250×250 px. Bone marrow aspirate smear:
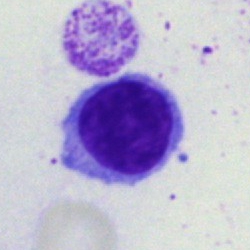

The morphological class is lymphocyte.